Bone marrow smear.
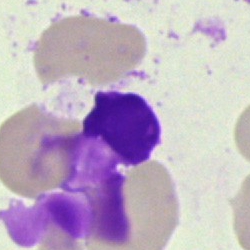
Q: What is shown here?
A: It is an artefact.